Cropped around one cell. Bone marrow smear
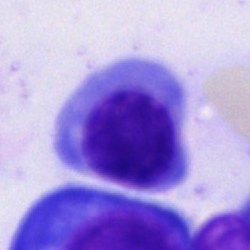

Cell at the center identified as an erythroblast.